Bone marrow smear: 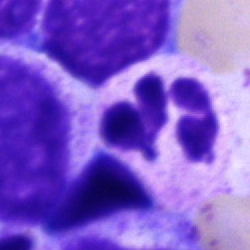
{"cell_type": "eosinophil"}